Peripheral blood smear.
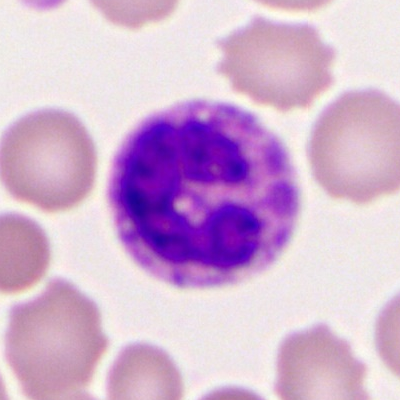 {"cell_type": "band neutrophil", "lineage": "myeloid"}